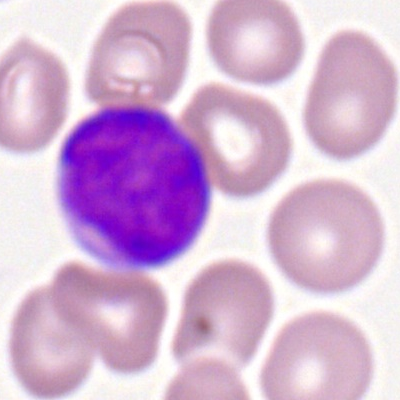
{"cell_type": "myeloid blast"}